Bone marrow smear — 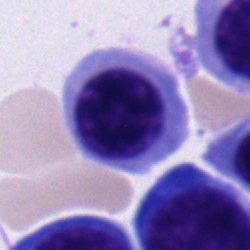Cell: erythroblast.